Pappenheim-stained; image size 250×250; bone marrow aspirate smear.
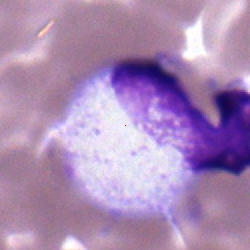

The classification is neutrophil (segmented).